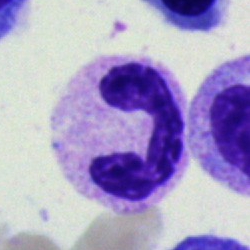 Impression — neutrophil (segmented).